Bone marrow aspirate smear: 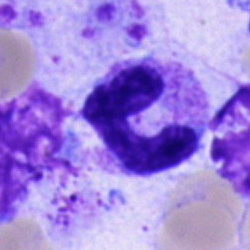

Q: Identify the cell.
A: This is a band-form neutrophil.